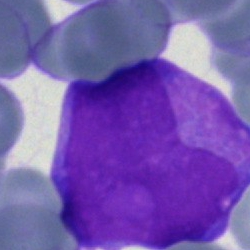

Specimen: bone marrow smear.
Classification: blast cell.